Bone marrow smear
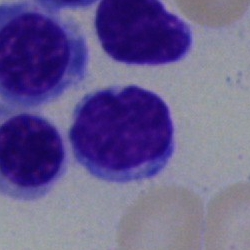
Specimen: bone marrow smear.
Cell: lymphocyte.
Lineage: lymphoid.